250 by 250 pixels. Bone marrow smear:
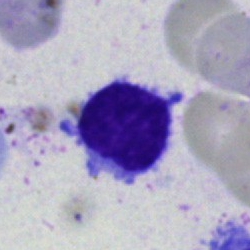

Cell at the center identified as a lymphocyte.